Field centered on one cell; brightfield, 40× oil-immersion objective; bone marrow smear — 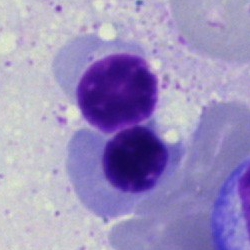Q: Which cell type is shown here?
A: It is a nucleated red cell.